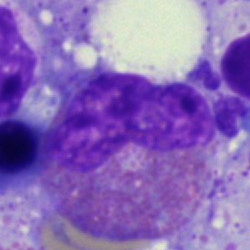
{"cell_type": "eosinophilic granulocyte"}